40× oil immersion · bone marrow aspirate smear: 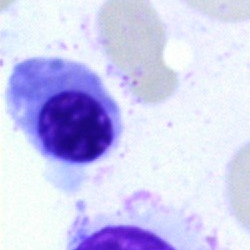

Specimen: bone marrow aspirate smear.
Morphological class: erythroblast.